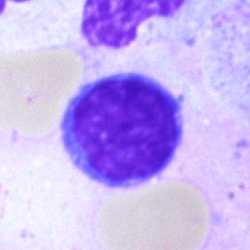

The morphological class is lymphocyte.